Bone marrow aspirate smear.
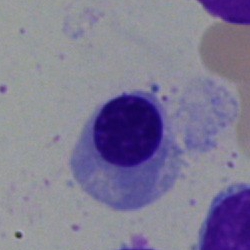
A normoblast.